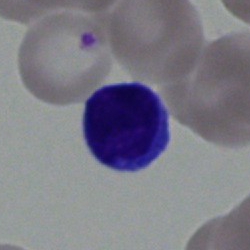
Q: What type of cell is this?
A: Lymphocyte.